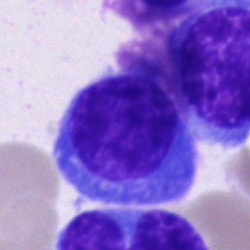

This is a plasma cell.